Brightfield microscopy, 40× oil immersion · MGG-stained · bone marrow smear — 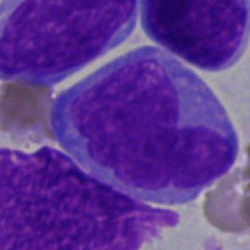
Morphological class: blast.